Brightfield, 40× oil-immersion objective. Bone marrow aspirate smear. Image size 250×250 — 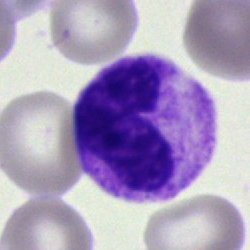 Q: What is shown here?
A: Band-form neutrophil.